Image size 250×250 · May-Grünwald-Giemsa stain · bone marrow aspirate smear:
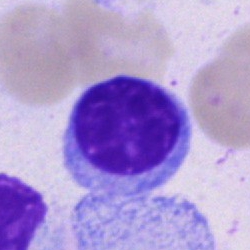
Impression → lymphocyte.